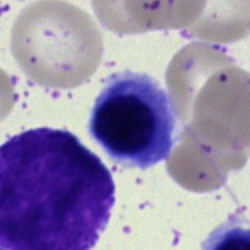 Cell: nucleated red cell.